Bone marrow smear:
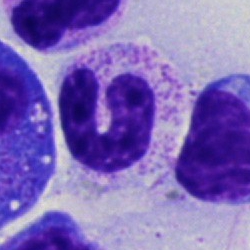 Morphological class = stab cell.